May-Grünwald-Giemsa stain; bone marrow smear
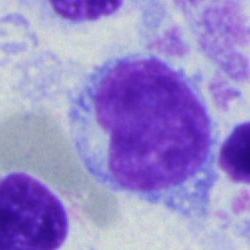This is a hairy cell.